Bone marrow aspirate smear; 250×250 px:
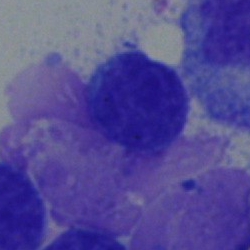
A lymphocyte.